Bone marrow smear · single-cell crop.
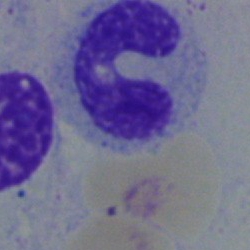
Q: Identify the cell.
A: This is a band neutrophil.